Bone marrow aspirate smear. Brightfield, 40× oil-immersion objective:
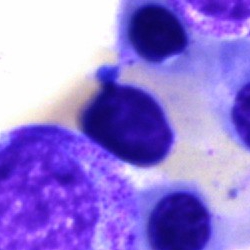

An artefact.